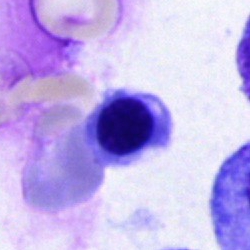
Classification = nucleated red cell.